Single-cell crop. Bone marrow aspirate smear
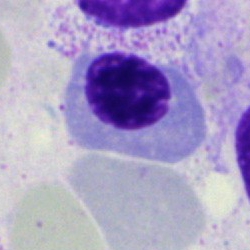
The cell is nucleated red cell.